Bone marrow smear:
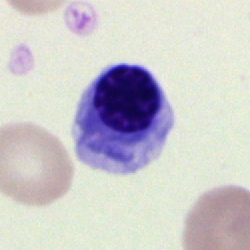
Cell = erythroblast.